Peripheral blood smear.
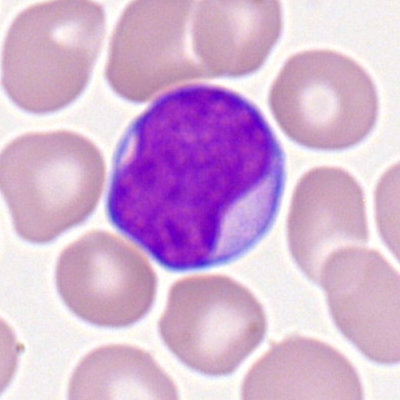A myeloblast.